40× objective, oil immersion · MGG-stained · bone marrow aspirate smear.
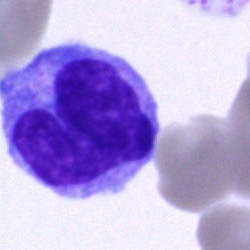
Morphological class: monocyte.